Bone marrow aspirate smear.
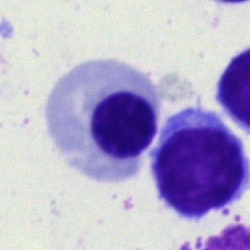 Impression — nucleated red blood cell.